Image size 400×400. Peripheral blood smear: 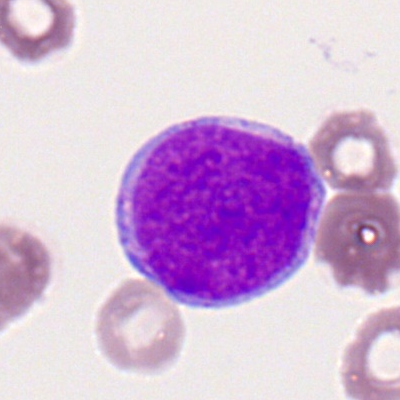
This is a myeloid blast.